40× objective, oil immersion; bone marrow smear
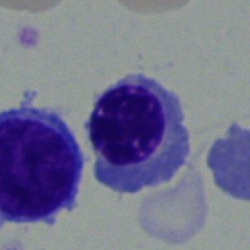

Morphology — nucleated red cell.